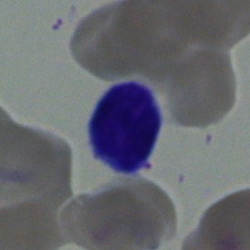

Cell type: lymphocyte.